Single-cell crop; bone marrow aspirate smear: 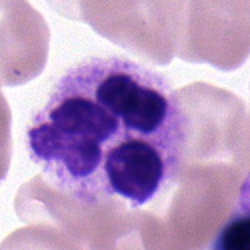Cell type = segmented neutrophil.